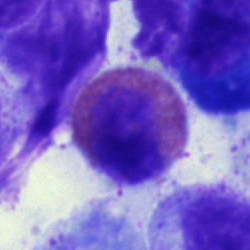

Specimen: bone marrow smear.
Cell: eosinophil.